Bone marrow smear. Cell of interest centered in the field. Image size 250×250: 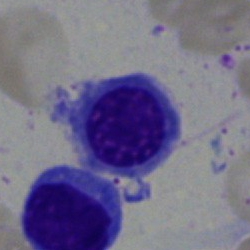

Specimen: bone marrow smear.
Cell: nucleated red cell.
Lineage: erythroid.